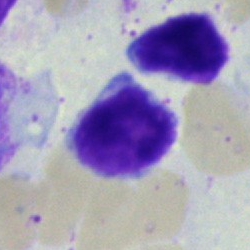
The cell type is lymphocyte.